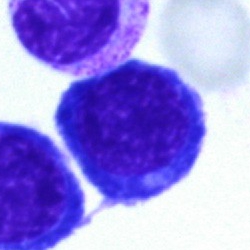
Bone marrow aspirate smear, cell at the center — nucleated red cell.